Bone marrow aspirate smear
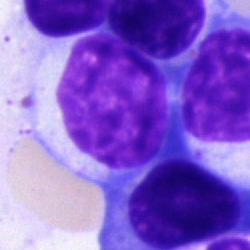 Q: What type of cell is this?
A: This is a lymphocyte.